Bone marrow aspirate smear:
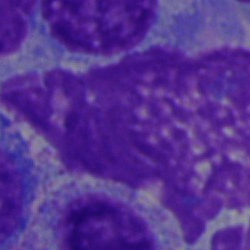
Morphology — artefact.